Peripheral blood film.
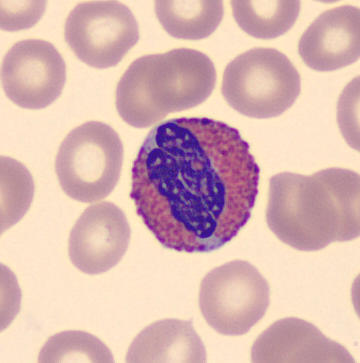The morphological class is eosinophil.